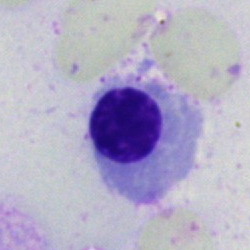The cell shown is a normoblast.